Single-cell crop; 250×250; bone marrow smear
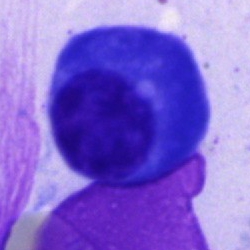

Morphological class: plasma cell.